Bone marrow aspirate smear. Image size 250×250:
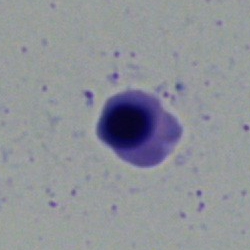Morphology → erythroblast.